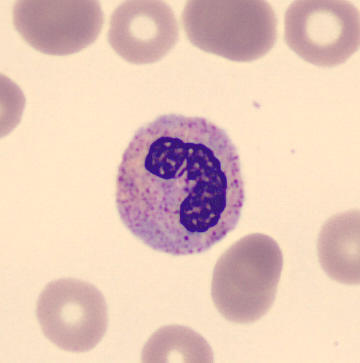

Peripheral blood smear.

Morphology → neutrophil (band).